Bone marrow aspirate smear; May-Grünwald-Giemsa/Pappenheim stain.
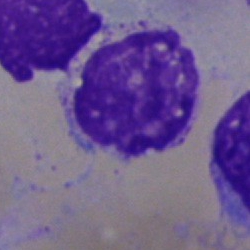

Morphology — artifact.